Bone marrow smear. MGG-stained — 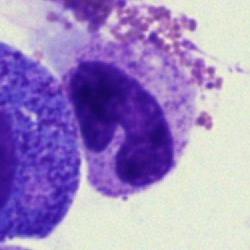
This is a neutrophil (band).